Bone marrow smear · cell of interest centered in the field:
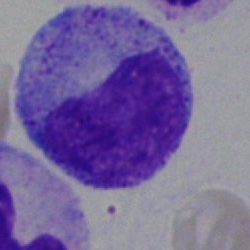

Cell type — metamyelocyte.